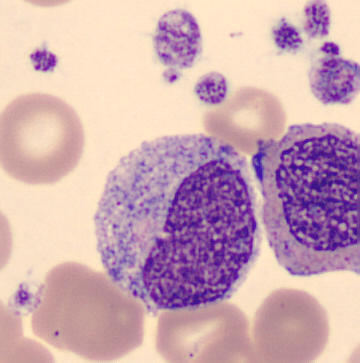

The cell shown is a progranulocyte.